Single-cell crop · bone marrow smear
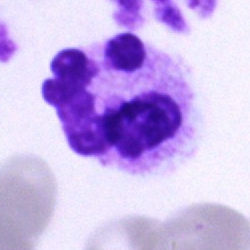The cell shown is a neutrophil (segmented).